40× oil immersion · bone marrow aspirate smear: 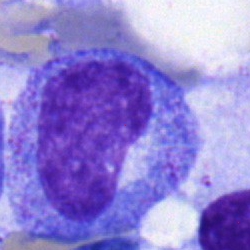
Showing a metamyelocyte.